Bone marrow aspirate smear · Pappenheim-stained · cell of interest centered in the field:
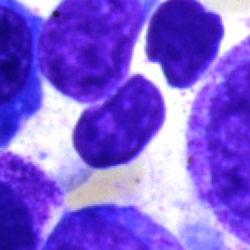 This is an unidentifiable cell.